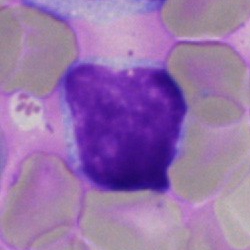
Lymphocyte.